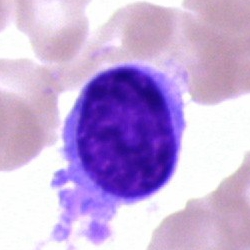

Q: What type of cell is this?
A: Hairy cell.